Single-cell crop. Bone marrow smear. 250×250 px — 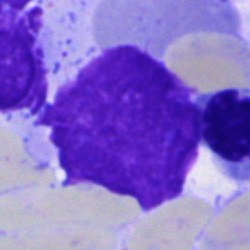
Cell at the center identified as an artefact.